Bone marrow aspirate smear. May-Grünwald-Giemsa stain.
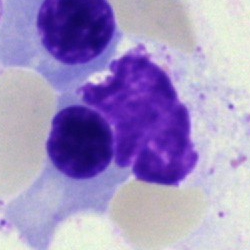
Cell type = erythroblast.